Bone marrow aspirate smear; 250×250 px; Pappenheim-stained: 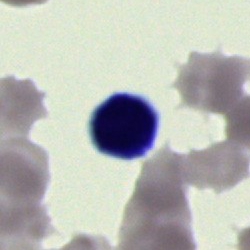 Impression → unidentifiable cell.